40× oil immersion. Bone marrow smear.
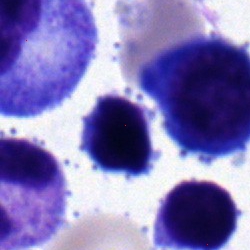
Cell at the center identified as a lymphocyte.